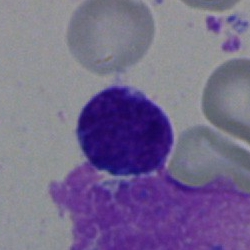
{"cell_type": "lymphocyte", "lineage": "lymphoid"}